Bone marrow smear: 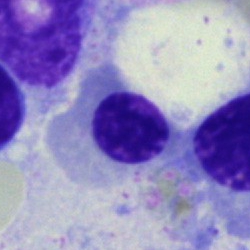
Q: Which cell type is shown here?
A: This is a nucleated red blood cell.